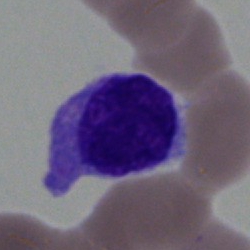

Morphological class: blast.